Bone marrow smear.
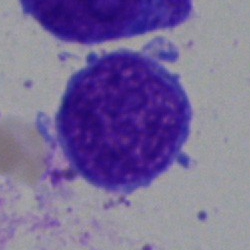The cell is lymphocyte.